Bone marrow smear · 250×250 px · cropped around one cell — 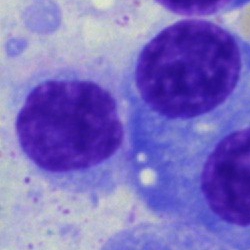Specimen: bone marrow aspirate smear.
Cell: plasma cell.
Lineage: lymphoid.